Bone marrow aspirate smear:
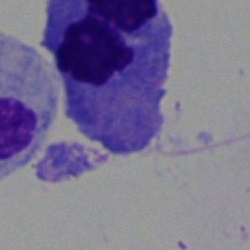Specimen: bone marrow aspirate smear.
Classification: artifact.